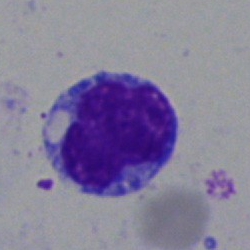 Morphology consistent with a lymphocyte.